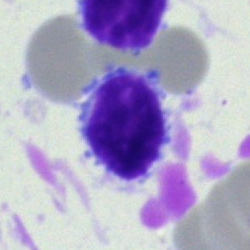Morphology → lymphocyte.